Bone marrow smear; 250×250; 40× objective, oil immersion
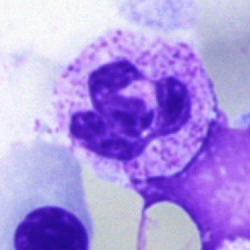
The classification is segmented neutrophil.